Bone marrow aspirate smear.
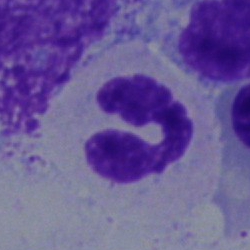 Cell at the center identified as a polymorphonuclear neutrophil.